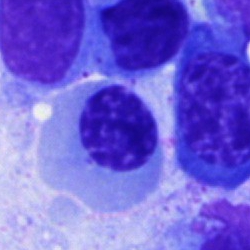

Morphology — erythroblast.